Bone marrow smear — 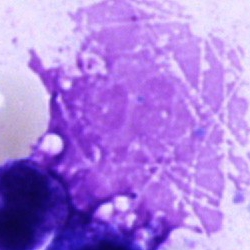

Morphology consistent with an artifact.